Bone marrow aspirate smear
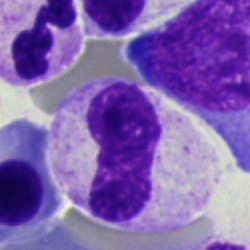 Morphology — band neutrophil.